250×250; bone marrow aspirate smear
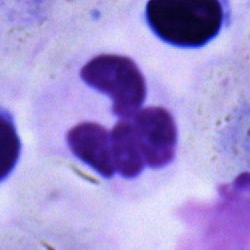

Morphological class — neutrophil (segmented).